400×400. Peripheral blood film.
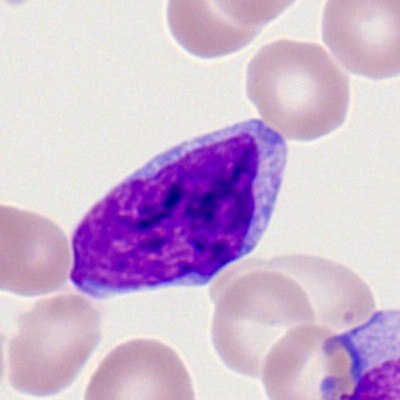 Q: What is the morphological classification of this cell?
A: It is a myeloblast.